Bone marrow aspirate smear
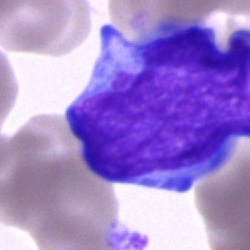 Impression → blast.